Single-cell crop. Bone marrow smear. Brightfield, 40× oil-immersion objective — 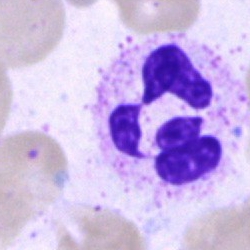

Specimen: bone marrow aspirate smear.
Cell: neutrophil (segmented).